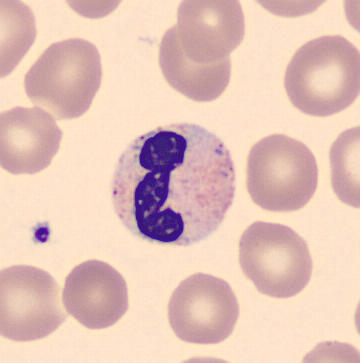Preparation: Peripheral blood smear.
Cell — band neutrophil.